Bone marrow smear; 40× oil immersion.
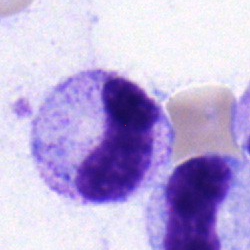

Cell: band neutrophil.